Image size 250×250. Bone marrow smear:
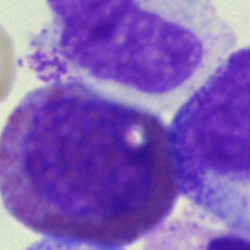 Impression — eosinophil.